Bone marrow smear; single-cell crop: 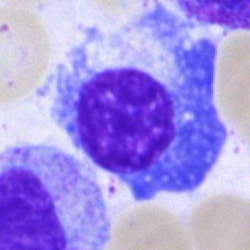
Morphology — plasmacyte.